Bone marrow aspirate smear
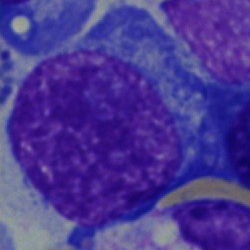Impression → normoblast.